40× objective, oil immersion. Single-cell crop. Bone marrow smear.
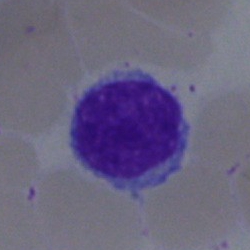

Impression — lymphocyte.